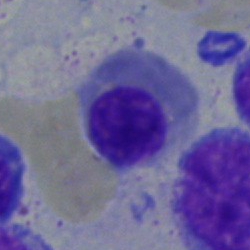

Cell at the center identified as an erythroblast.